Single-cell crop · bone marrow smear
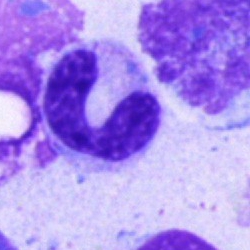A stab cell.